Bone marrow smear:
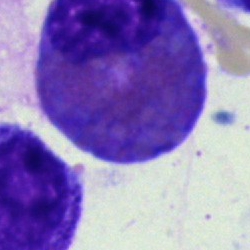Specimen: bone marrow smear.
Morphological class: eosinophilic granulocyte.